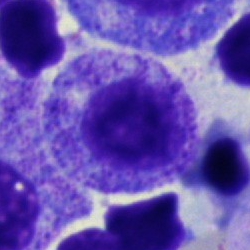 Q: Which cell type is shown here?
A: A myelocyte.